Bone marrow smear
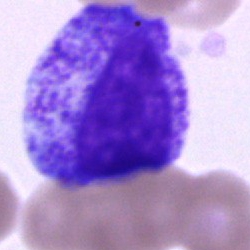

Morphology consistent with a promyelocyte.